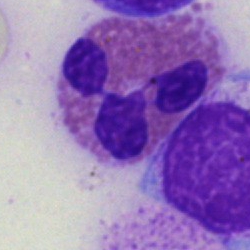Cell type: eosinophil.